Bone marrow smear.
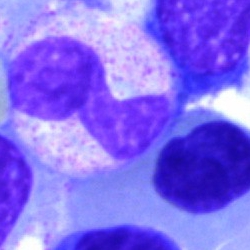 The cell type is stab cell.